Bone marrow smear · MGG-stained — 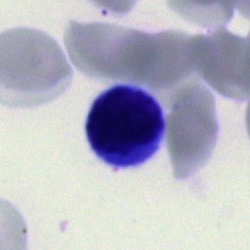{"cell_type": "lymphocyte", "lineage": "lymphoid"}